May-Grünwald-Giemsa/Pappenheim stain · brightfield microscopy, 40× oil immersion · bone marrow smear.
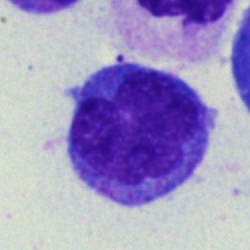
Morphological class: monocyte.